Brightfield microscopy, 40× oil immersion; bone marrow smear; cropped around one cell
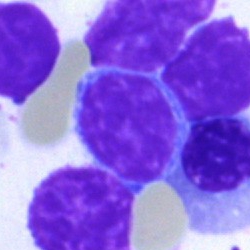Morphology — lymphocyte.